100× oil immersion, 14.14 px/µm · peripheral blood smear.
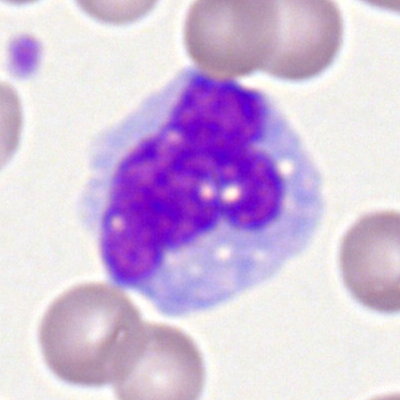

{"cell_type": "monocyte", "lineage": "myeloid"}